250×250 · bone marrow smear · field centered on one cell — 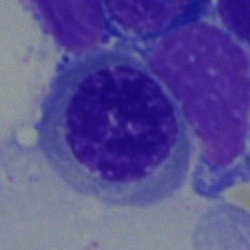

Impression → normoblast.